40× objective, oil immersion. Bone marrow aspirate smear: 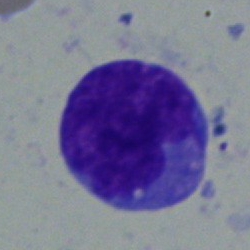

Specimen: bone marrow smear.
Morphological class: blast.